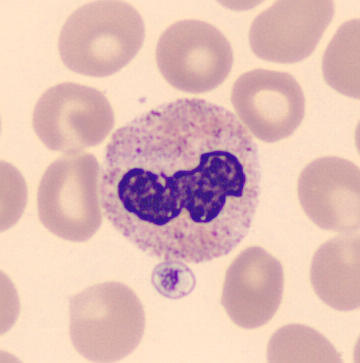Image: Peripheral blood film.
Showing a neutrophil (segmented).